Cropped around one cell · 40× oil immersion · bone marrow smear.
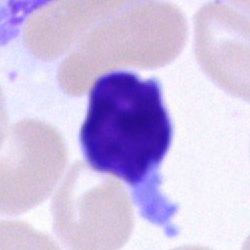
Morphology — lymphocyte.